Bone marrow aspirate smear
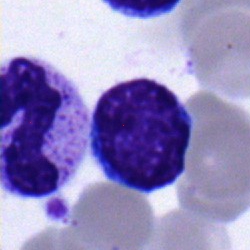

Q: What cell is this?
A: Lymphocyte.